Bone marrow smear: 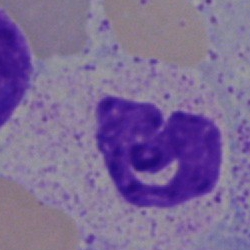
{"cell_type": "neutrophil (segmented)", "lineage": "myeloid"}